Bone marrow smear:
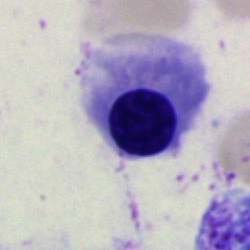 This is a nucleated red blood cell.